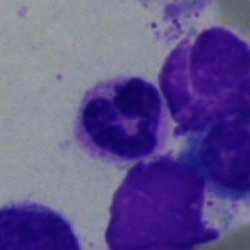
Q: Identify the cell.
A: This is a polymorphonuclear neutrophil.